Bone marrow aspirate smear:
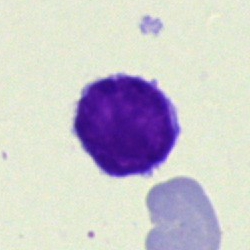
Cell: lymphocyte.